Bone marrow smear:
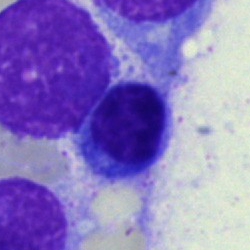
A lymphocyte.